Romanowsky-stained; peripheral blood smear; 100× oil immersion, 14.14 px/µm.
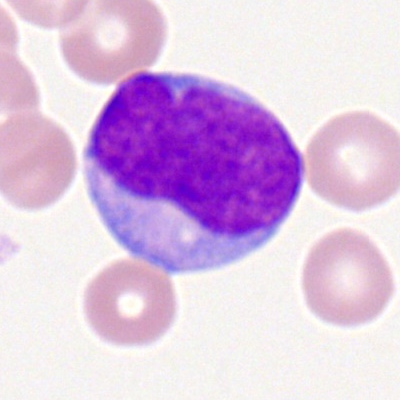 The cell shown is a myeloid blast.